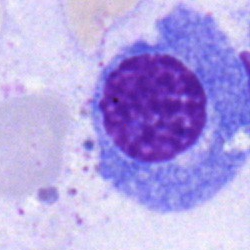
Plasma cell.